May-Grünwald-Giemsa stain · brightfield, 40× oil-immersion objective · bone marrow smear.
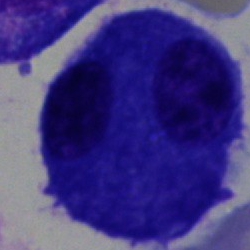

Impression — plasmacyte.